Bone marrow smear.
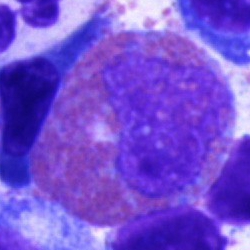
The cell type is eosinophilic granulocyte.